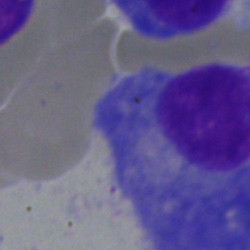 Specimen: bone marrow aspirate smear.
Morphological class: plasmacyte.